Bone marrow smear. 250×250 — 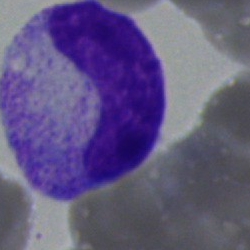Specimen: bone marrow aspirate smear.
Classification: band neutrophil.